Bone marrow smear · field centered on one cell.
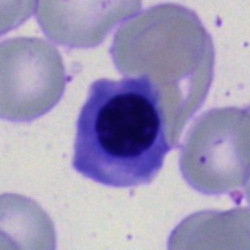

Classification = nucleated red blood cell.